Bone marrow smear:
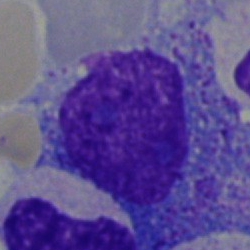 Specimen: bone marrow smear.
Morphological class: progranulocyte.
Lineage: myeloid.